250 by 250 pixels; MGG-stained; bone marrow smear: 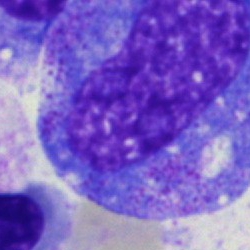The cell shown is a proerythroblast.